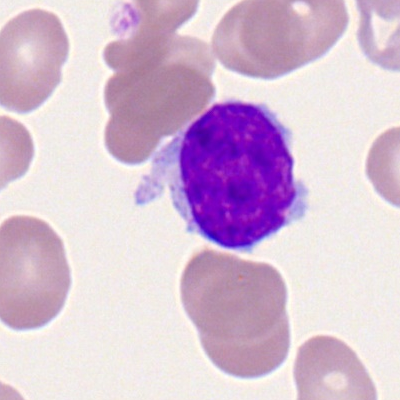
Specimen: peripheral blood smear.
Classification: typical lymphocyte.
Lineage: lymphoid.